Bone marrow aspirate smear: 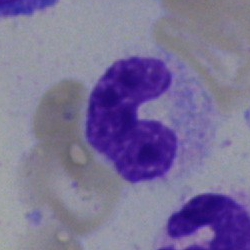 Specimen: bone marrow smear.
Classification: neutrophil (band).
Lineage: myeloid.